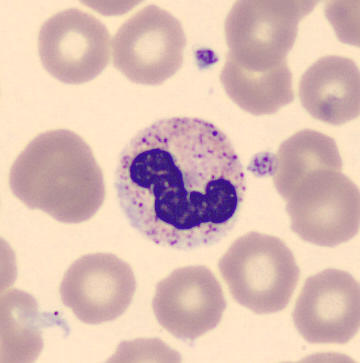

Q: What is this?
A: A neutrophil (band). Acquisition: Peripheral blood smear · CellaVision DM96.